Bone marrow smear; brightfield, 40× oil-immersion objective.
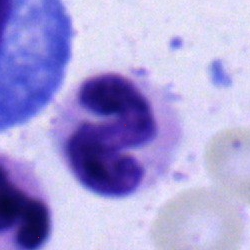Showing a neutrophil (band).